Bone marrow smear. MGG-stained:
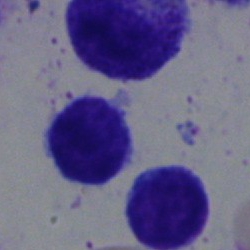
Classification — lymphocyte.